Peripheral blood smear — 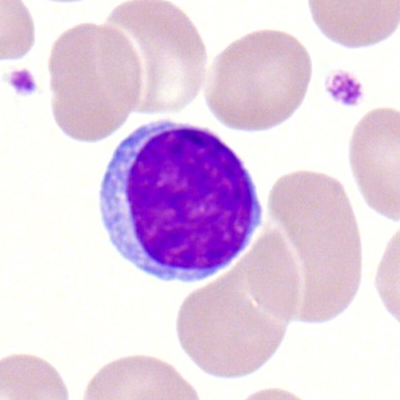 Q: What type of cell is this?
A: Typical lymphocyte.